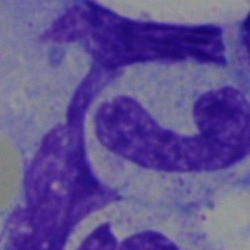Impression → stab cell.